Peripheral blood film · MGG stain — 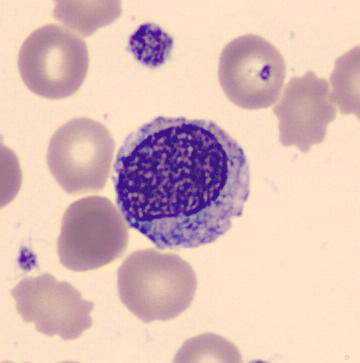Myelocyte.